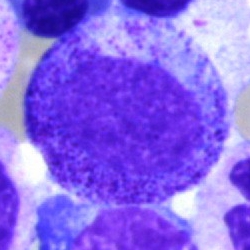
Morphology consistent with a promyelocyte.